Bone marrow smear
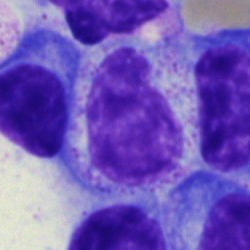
Specimen: bone marrow aspirate smear.
Cell: myelocyte.